Bone marrow aspirate smear:
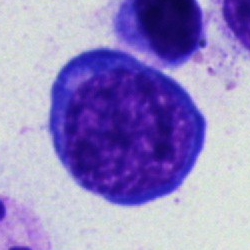
This is a nucleated red cell.